40× oil immersion · bone marrow aspirate smear.
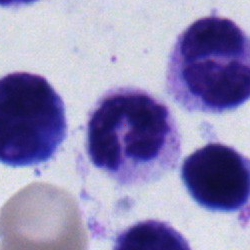

Morphology — segmented neutrophil.